40× objective, oil immersion · bone marrow smear.
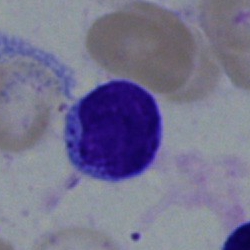

{"cell_type": "lymphocyte", "lineage": "lymphoid"}